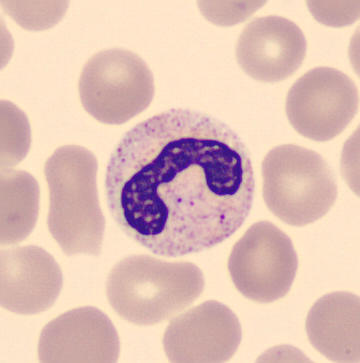 Preparation: Peripheral blood smear; CellaVision DM96. The cell shown is a band-form neutrophil.